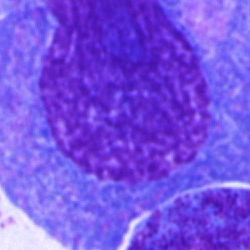 Single-cell crop from a bone marrow smear: promyelocyte.